100× oil immersion. Romanowsky-type stain. Peripheral blood smear.
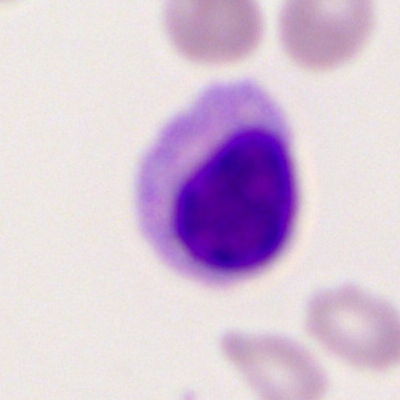Morphology → lymphocyte.